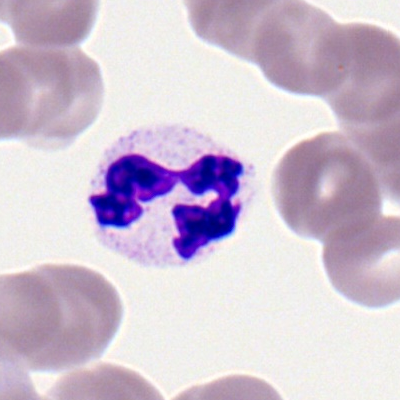Q: What type of cell is this?
A: It is a segmented neutrophil.